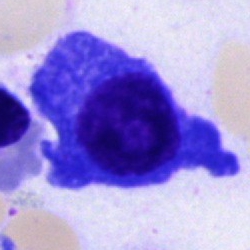

Bone marrow aspirate smear, cell at the center — plasma cell.